Field centered on one cell; bone marrow aspirate smear:
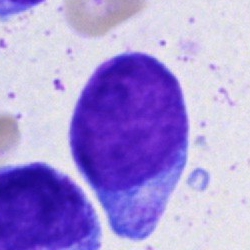
Q: What cell is this?
A: It is a blast.